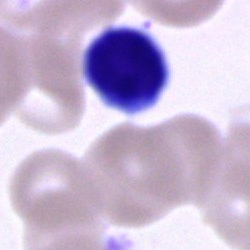

Specimen: bone marrow aspirate smear.
Morphological class: lymphocyte.